Bone marrow aspirate smear: 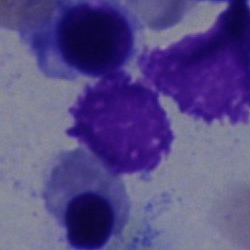

Artifact.